Bone marrow smear: 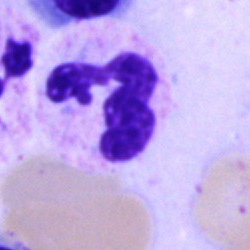 Morphology consistent with a neutrophil (segmented).